Bone marrow smear
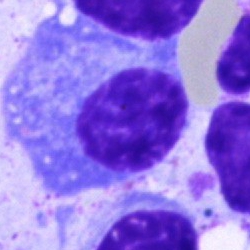 This is a plasma cell.